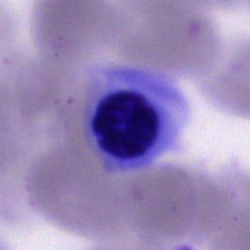

{"cell_type": "nucleated red blood cell", "lineage": "erythroid"}